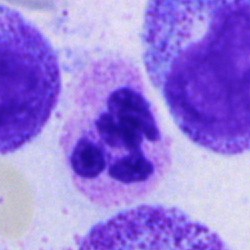A neutrophil (segmented) on a bone marrow smear.